250×250 px · cropped around one cell · bone marrow aspirate smear — 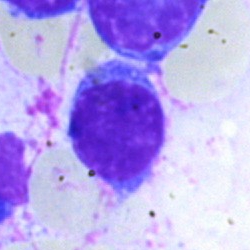Morphology — lymphocyte.